May-Grünwald-Giemsa/Pappenheim stain. Image size 250×250. Bone marrow aspirate smear
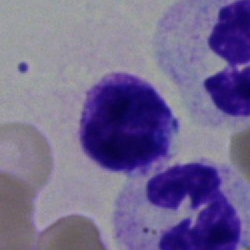Morphology → basophil.